Bone marrow smear:
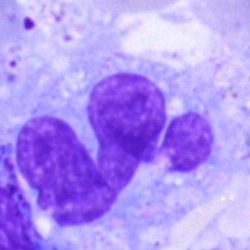The cell shown is a monocyte.